May-Grünwald-Giemsa/Pappenheim stain; bone marrow aspirate smear — 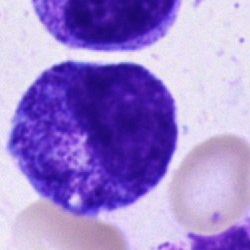
Progranulocyte.